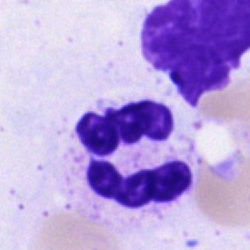 Specimen: bone marrow smear.
Cell: segmented neutrophil.
Lineage: myeloid.